Bone marrow aspirate smear — 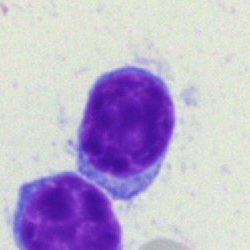 Lymphocyte.